Bone marrow smear — 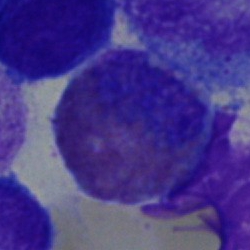

{"cell_type": "eosinophil", "lineage": "myeloid"}